MGG-stained; bone marrow smear:
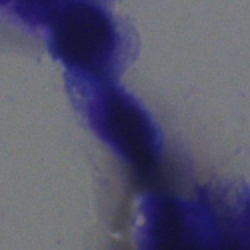

Cell — artefact.